Bone marrow smear:
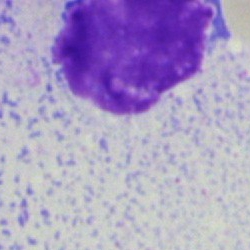 This is an artifact.